Field centered on one cell · brightfield microscopy, 40× oil immersion · bone marrow smear
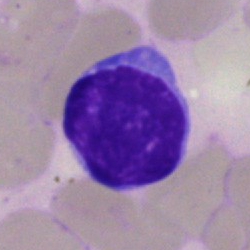
Morphology → lymphocyte.